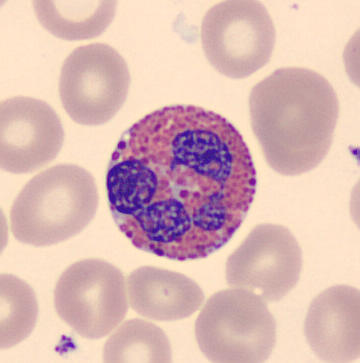

Preparation: Peripheral blood film. MGG-stained. Automated cell imaging (CellaVision DM96).

Morphology consistent with an eosinophilic granulocyte.